250×250 · bone marrow smear
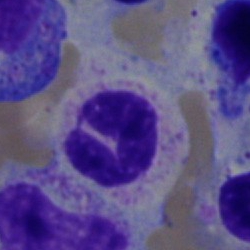The cell shown is a polymorphonuclear neutrophil.